Single-cell crop; bone marrow smear; 250 by 250 pixels.
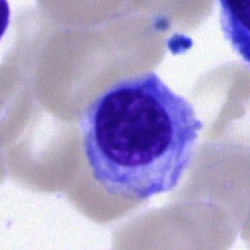

Q: What cell is this?
A: Nucleated red blood cell.